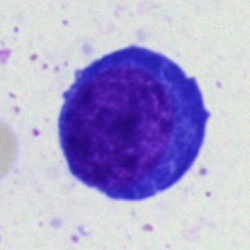

Cell at the center identified as an erythroblast.